Bone marrow smear: 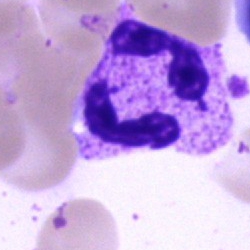
{"cell_type": "polymorphonuclear neutrophil"}